Bone marrow smear.
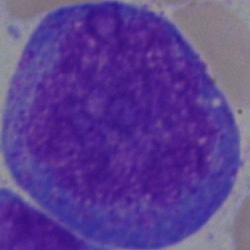 Classification: promyelocyte.